Bone marrow smear: 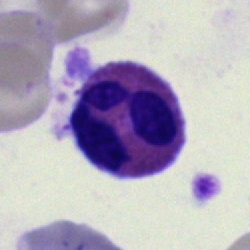

An eosinophil.